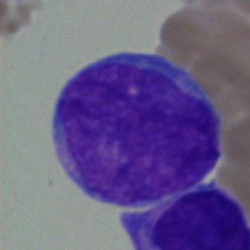

{"cell_type": "blast"}